Bone marrow smear — 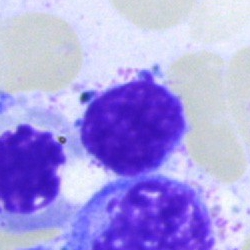

Q: What cell is this?
A: This is a lymphocyte.